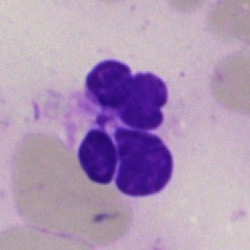 The morphological class is artifact.